Single-cell crop · bone marrow smear · 40× objective, oil immersion: 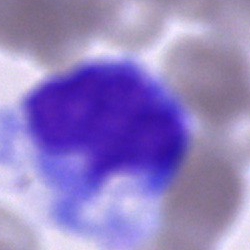

Showing an unidentifiable cell.